Field centered on one cell. Bone marrow smear
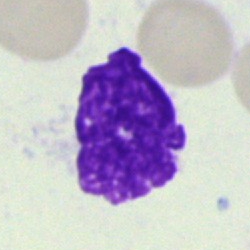Morphology consistent with an artefact.